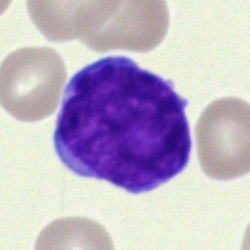

Q: What is the morphological classification of this cell?
A: It is a blast.